Bone marrow smear: 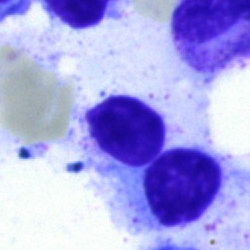 The cell shown is an artifact.